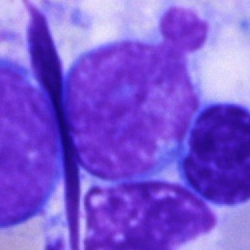

Impression → blast.